Field centered on one cell · May-Grünwald-Giemsa/Pappenheim stain · bone marrow aspirate smear — 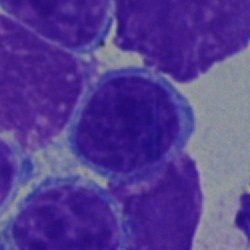 This is a lymphocyte.